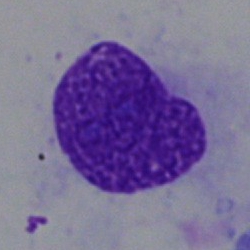

Cell at the center identified as an artifact.